Bone marrow aspirate smear: 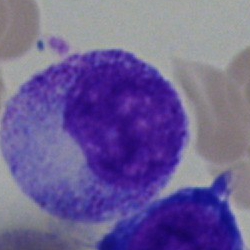

Classification — myelocyte.